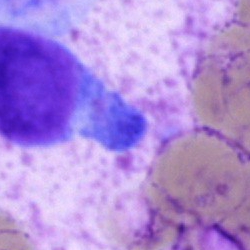

Classification — blast.